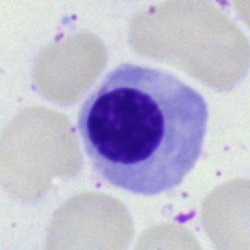
Erythroblast.